Bone marrow aspirate smear:
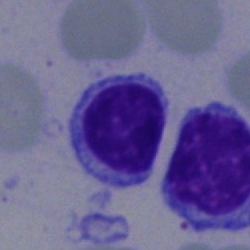Q: Which cell type is shown here?
A: This is a lymphocyte.